Bone marrow aspirate smear
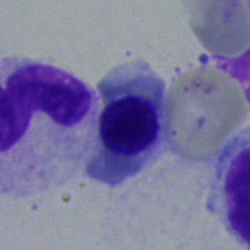Specimen: bone marrow smear.
Cell: normoblast.